Bone marrow smear — 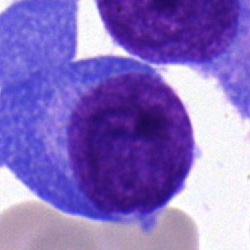
Impression → plasma cell.